Bone marrow aspirate smear
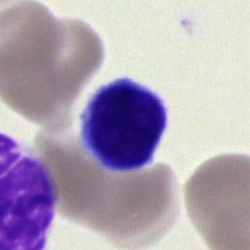

Specimen: bone marrow smear.
Cell type: lymphocyte.